Bone marrow aspirate smear: 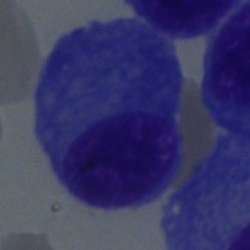
Q: What type of cell is this?
A: Plasmacyte.